Bone marrow smear: 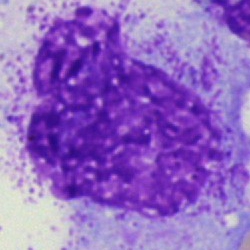

An artifact.